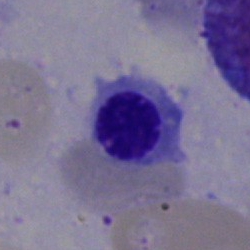 Impression → nucleated red blood cell.